Bone marrow aspirate smear — 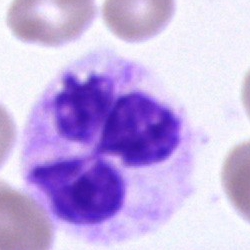 This is an unidentifiable cell.